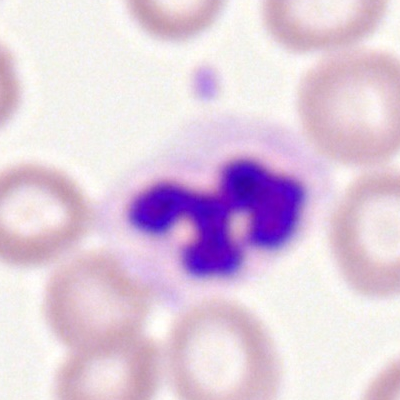
Showing a polymorphonuclear neutrophil.